Brightfield microscopy, 40× oil immersion. Bone marrow smear — 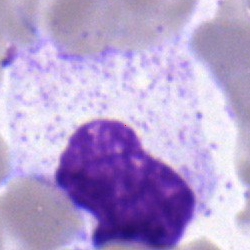
Showing a metamyelocyte.